Peripheral blood smear
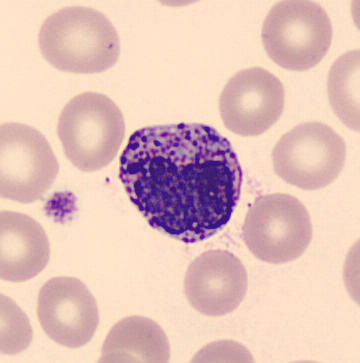

Q: Identify the cell.
A: It is a basophilic granulocyte.